Brightfield microscopy, 40× oil immersion; bone marrow smear; single-cell crop.
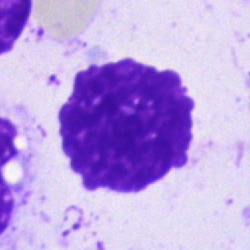{"cell_type": "artifact"}